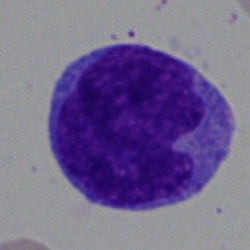Q: What cell is this?
A: A monocyte.